Bone marrow smear
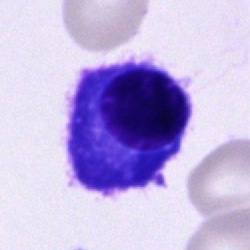 Cell type: plasma cell.